Bone marrow smear: 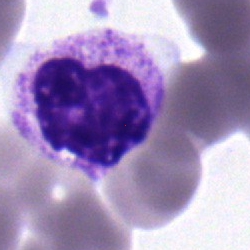
The cell is polymorphonuclear neutrophil.